Cropped around one cell; bone marrow aspirate smear: 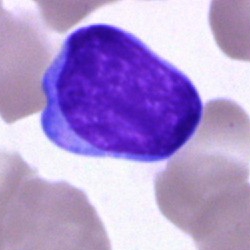 Morphology — blast cell.